Bone marrow aspirate smear.
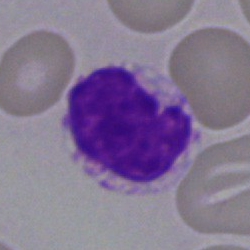 A basophil.